250 by 250 pixels; bone marrow smear:
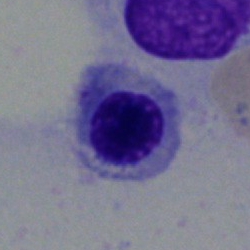

Morphological class: nucleated red blood cell.